Bone marrow smear:
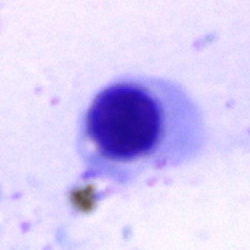
Morphology consistent with an erythroblast.